Bone marrow aspirate smear:
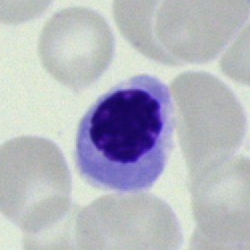

A nucleated red blood cell.